Bone marrow smear
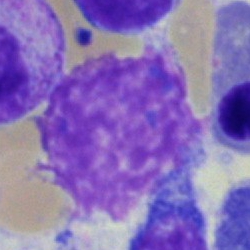 The classification is artifact.